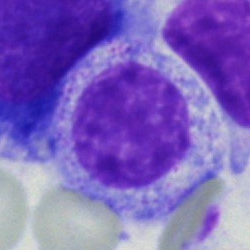 Impression → myelocyte.